Bone marrow smear:
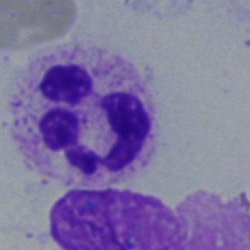 {"cell_type": "polymorphonuclear neutrophil"}